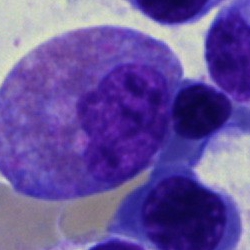Impression — eosinophilic granulocyte.